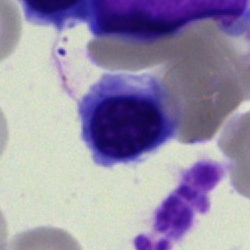Showing a nucleated red blood cell.